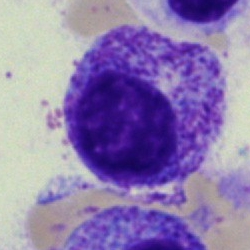 A myelocyte on a bone marrow smear.